Single-cell crop · bone marrow smear: 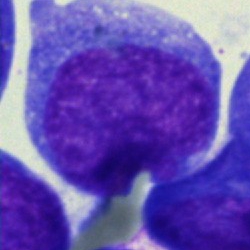

Impression — blast.